Field centered on one cell; bone marrow smear:
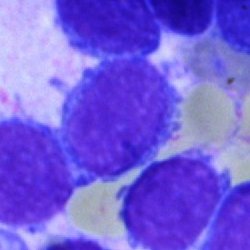
Morphology — lymphocyte.